Image size 250×250; bone marrow smear — 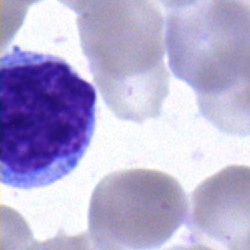
Morphology consistent with a monocyte.